Peripheral blood smear: 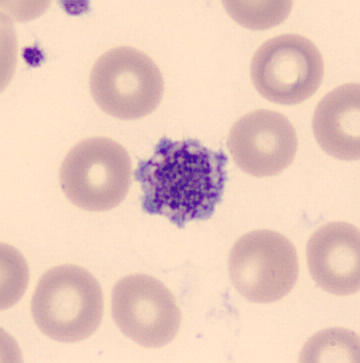

Showing a platelet.